Bone marrow smear:
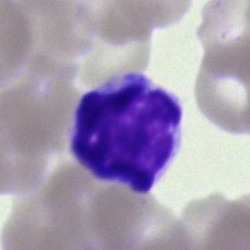

Q: What is shown here?
A: A lymphocyte.